40× oil immersion · bone marrow aspirate smear · MGG-stained.
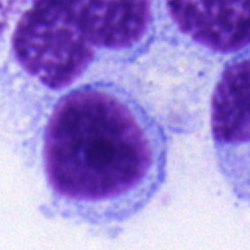 This is a lymphocyte.